Bone marrow smear; MGG-stained: 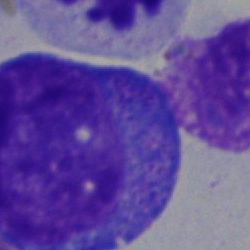Q: Which cell type is shown here?
A: Promyelocyte.